40× objective, oil immersion. Bone marrow aspirate smear — 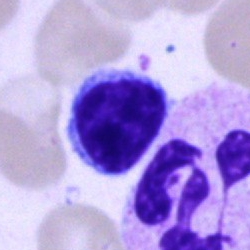

Specimen: bone marrow smear.
Cell type: plasma cell.
Lineage: lymphoid.